Bone marrow smear · 40× oil immersion · May-Grünwald-Giemsa stain — 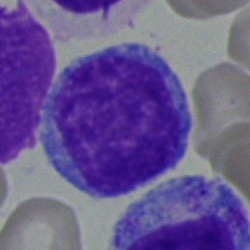
Blast.